Bone marrow smear · 250×250 px:
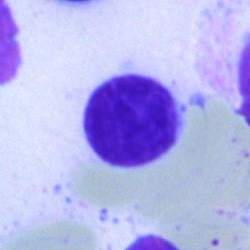

{"cell_type": "lymphocyte", "lineage": "lymphoid"}